250×250; bone marrow aspirate smear: 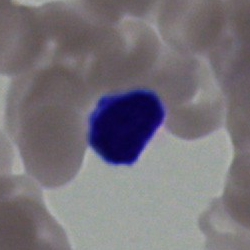
Showing a lymphocyte.